Bone marrow aspirate smear:
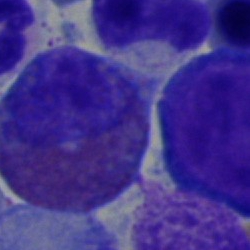
The cell shown is an eosinophilic granulocyte.